MGG-stained; bone marrow aspirate smear; field centered on one cell: 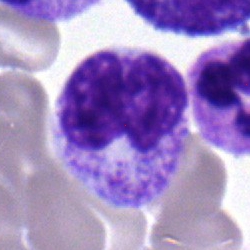Showing a metamyelocyte.